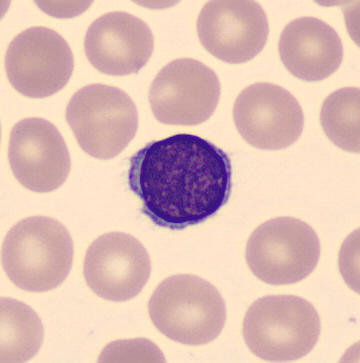From a peripheral blood smear: a lymphocyte.